Bone marrow aspirate smear; cropped around one cell:
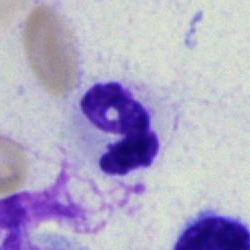
Specimen: bone marrow aspirate smear.
Cell type: neutrophil (segmented).
Lineage: myeloid.